Bone marrow smear.
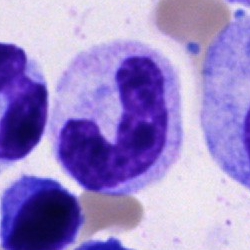Q: What is shown here?
A: Stab cell.